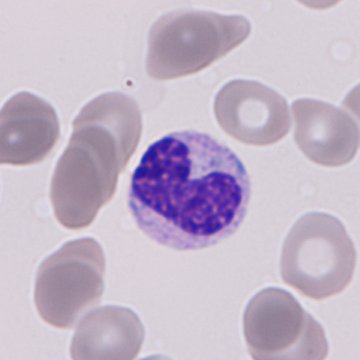Image: Peripheral blood film.
Showing a granulocyte precursor.